Bone marrow smear. 250 by 250 pixels
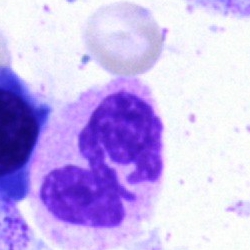
Specimen: bone marrow aspirate smear.
Cell: polymorphonuclear neutrophil.
Lineage: myeloid.